Bone marrow smear
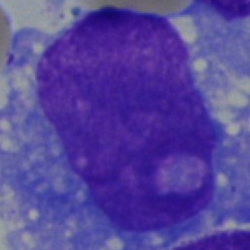Q: Which cell type is shown here?
A: It is a monocyte.